MGG-stained · bone marrow aspirate smear: 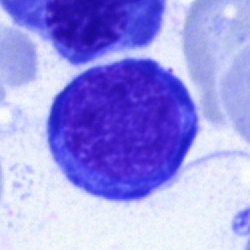
Showing a normoblast.